Bone marrow smear.
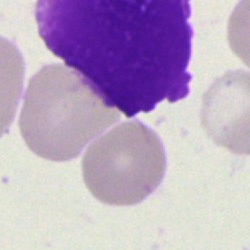An artefact.